Bone marrow aspirate smear. Cropped around one cell. 40× objective, oil immersion
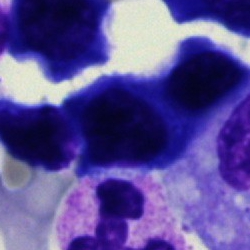

This is a nucleated red blood cell.